Cropped around one cell; bone marrow aspirate smear: 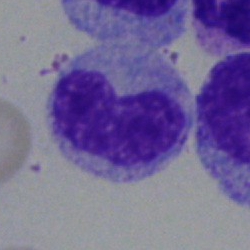

{"cell_type": "band-form neutrophil", "lineage": "myeloid"}